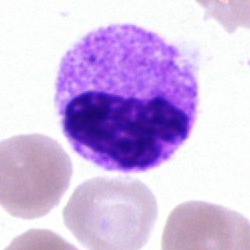
{"cell_type": "segmented neutrophil"}